Peripheral blood smear · image size 400×400: 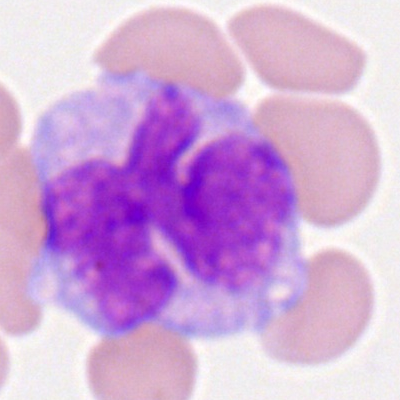
Morphology → monocyte.